Bone marrow aspirate smear: 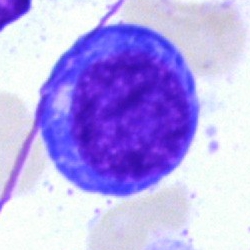

Cell type: proerythroblast.